Bone marrow smear
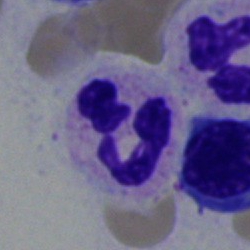
Cell at the center identified as a neutrophil (segmented).